Romanowsky-type stain · peripheral blood smear:
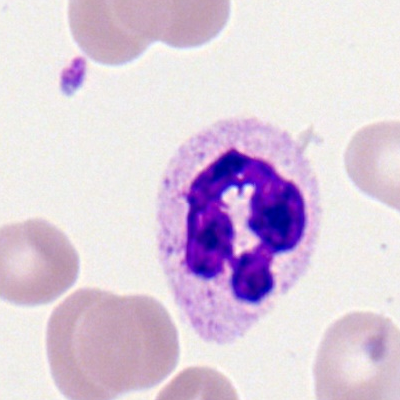The classification is neutrophil (segmented).